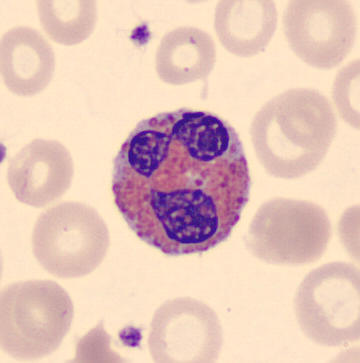
Acquisition: Peripheral blood film · 360×363.

The cell shown is an eosinophilic granulocyte.